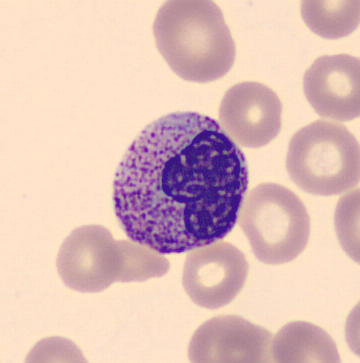

Preparation: 360×363 · peripheral blood smear · field centered on one cell. Showing a metamyelocyte.